Bone marrow smear.
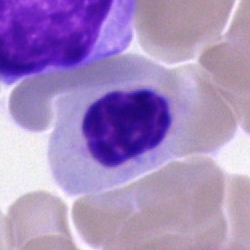 Specimen: bone marrow smear.
Cell type: nucleated red blood cell.
Lineage: erythroid.